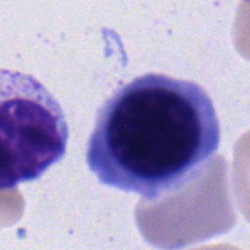 Showing a nucleated red cell.